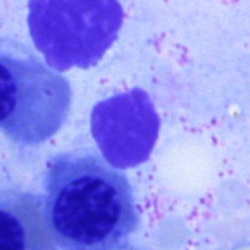Morphological class = artefact.